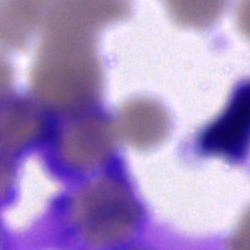
Classification — artifact.